Bone marrow smear · 250×250 px: 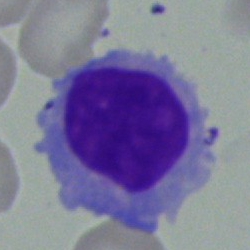
This is a lymphocyte.